Bone marrow aspirate smear. May-Grünwald-Giemsa/Pappenheim stain — 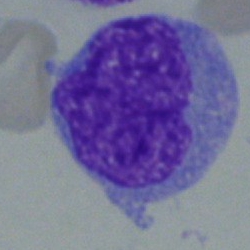Impression → blast.